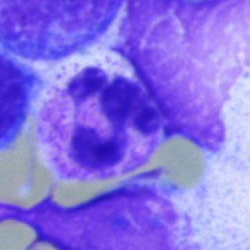Q: What cell is this?
A: Segmented neutrophil.